400 by 400 pixels; peripheral blood smear; Romanowsky-stained:
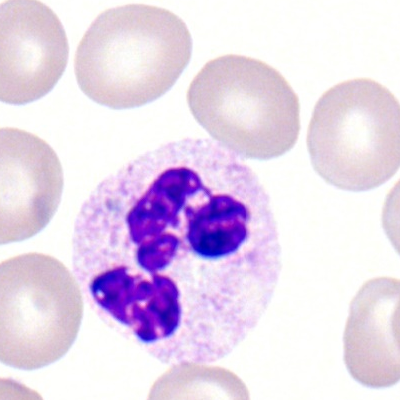Morphology — segmented neutrophil.